Bone marrow aspirate smear. 40× oil immersion
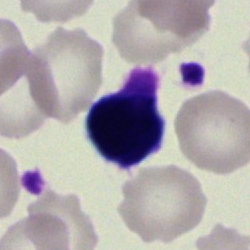 This is a lymphocyte.